Bone marrow smear. MGG-stained — 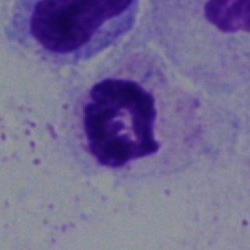 Cell at the center identified as a neutrophil (segmented).